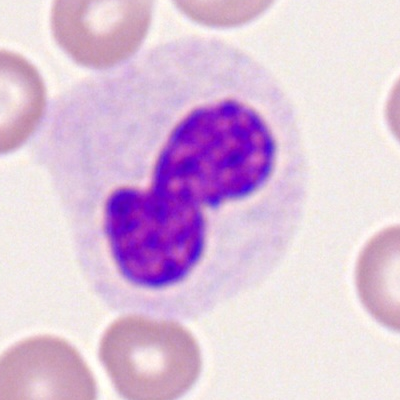 Specimen: peripheral blood film.
Morphological class: polymorphonuclear neutrophil.